Bone marrow smear · 250 by 250 pixels:
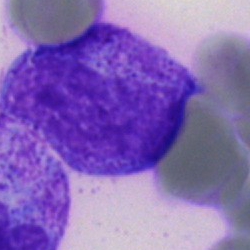

Specimen: bone marrow aspirate smear.
Cell type: myelocyte.